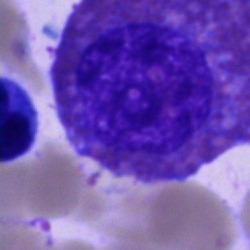Q: What is the morphological classification of this cell?
A: An eosinophil.